Peripheral blood smear · CellaVision DM96
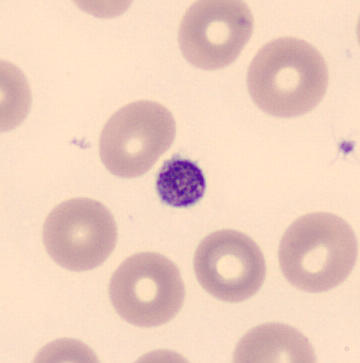
Morphology → platelet (thrombocyte).